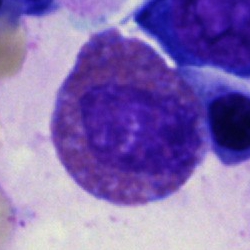

This is an eosinophilic granulocyte.